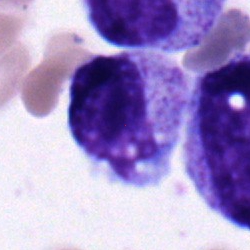
The cell shown is a myelocyte.